Bone marrow aspirate smear: 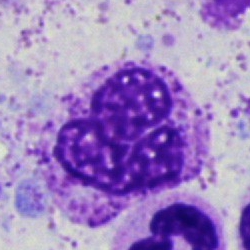

Showing an artifact.